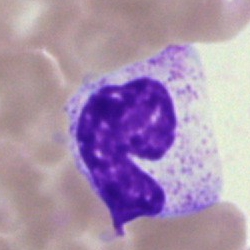 Bone marrow smear showing a band-form neutrophil.